Bone marrow aspirate smear:
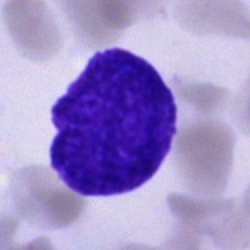Cell at the center identified as an artifact.